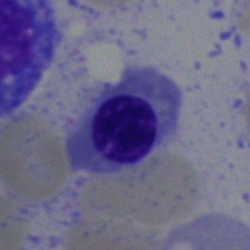Bone marrow smear showing a nucleated red blood cell.